Bone marrow smear:
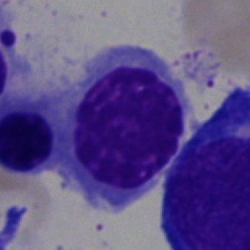 Morphology consistent with a nucleated red cell.